May-Grünwald-Giemsa/Pappenheim stain. Bone marrow aspirate smear. Field centered on one cell: 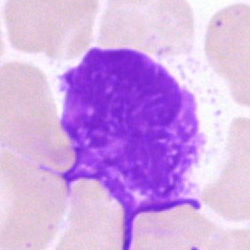 The morphological class is artifact.